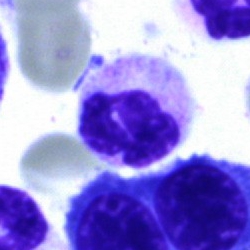 Impression — neutrophil (segmented).